Bone marrow aspirate smear.
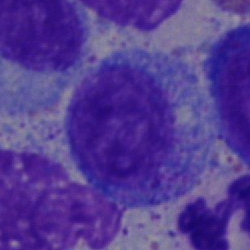

This is a promyelocyte.